Peripheral blood smear:
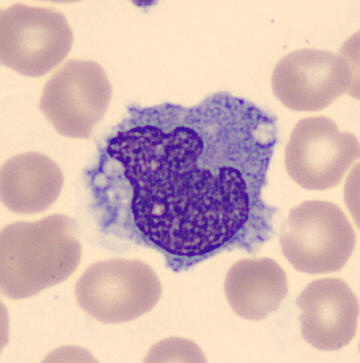 Impression — monocyte.